Bone marrow smear:
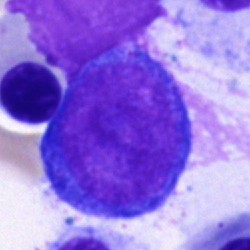
Morphology consistent with a blast.